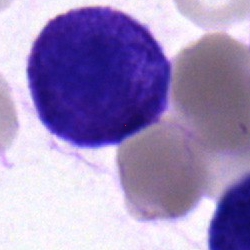

Specimen: bone marrow aspirate smear.
Classification: blast.